Bone marrow smear
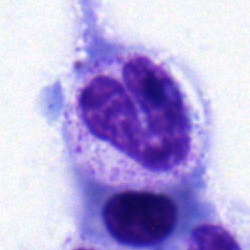

Q: What cell is this?
A: It is a neutrophil (band).